Bone marrow smear — 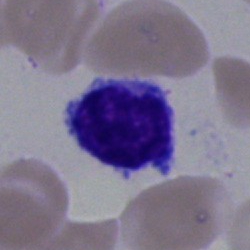Classification = lymphocyte.